250 by 250 pixels. Bone marrow smear. 40× oil immersion — 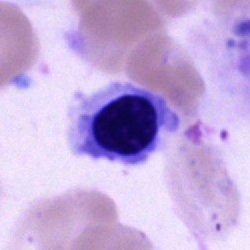

A normoblast.